Bone marrow smear: 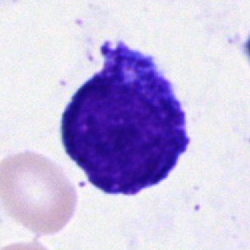

Impression → artefact.